Bone marrow smear
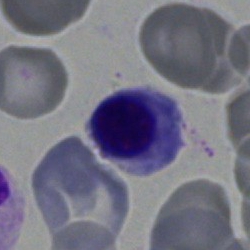 Morphology consistent with a nucleated red blood cell.